May-Grünwald-Giemsa/Pappenheim stain. Bone marrow smear.
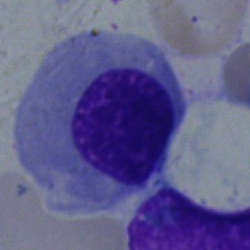 Morphology → nucleated red blood cell.